Peripheral blood film
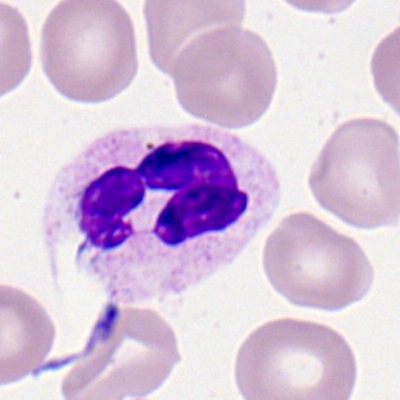 Q: Identify the cell.
A: It is a neutrophil (segmented).